Bone marrow aspirate smear.
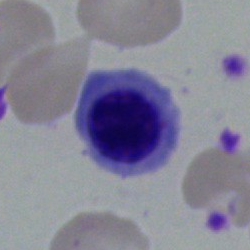 The classification is nucleated red cell.